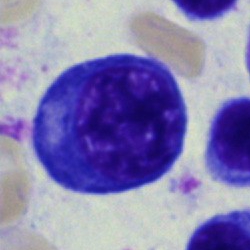

Showing a nucleated red blood cell.